Peripheral blood film; 400 by 400 pixels — 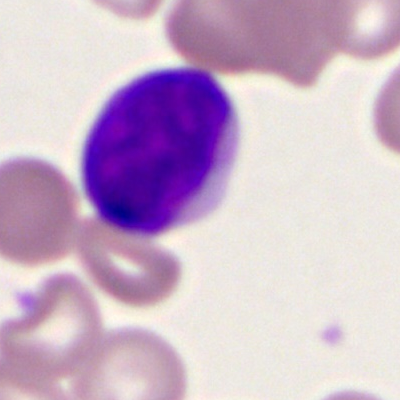

Morphological class = myeloid blast.